40× objective, oil immersion · May-Grünwald-Giemsa/Pappenheim stain · bone marrow smear.
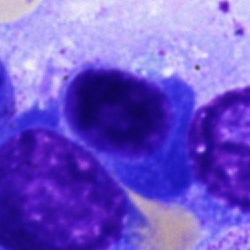

The classification is plasma cell.